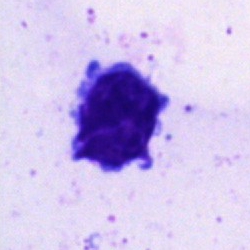

This is a lymphocyte.